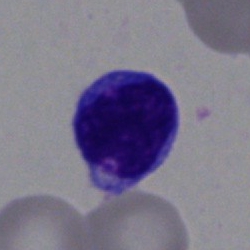This is a lymphocyte.